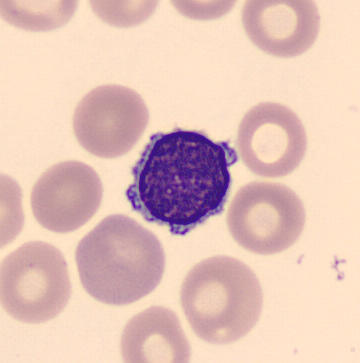This is a lymphocyte.
Acquisition: MGG stain · peripheral blood film.